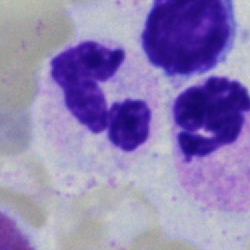

Q: What cell is this?
A: Segmented neutrophil.